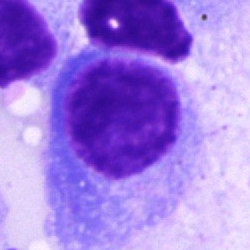Morphological class — plasma cell.